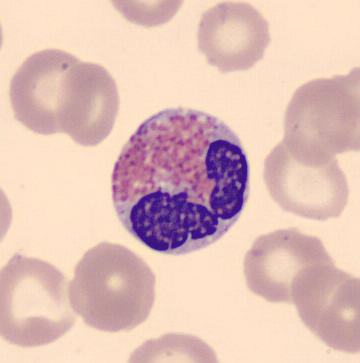
Q: What is this?
A: It is an eosinophilic granulocyte.